Peripheral blood smear · 100× oil immersion, 14.14 px/µm.
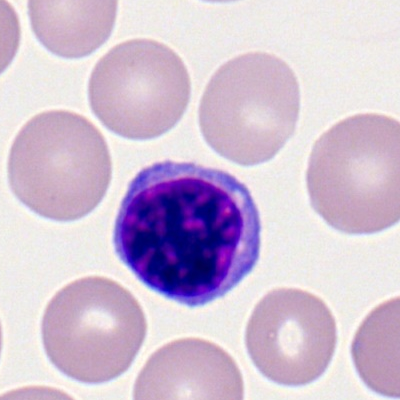

Morphological class: lymphocyte.